Bone marrow aspirate smear: 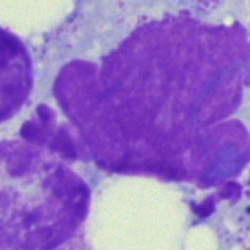

The cell shown is an artefact.